Bone marrow aspirate smear.
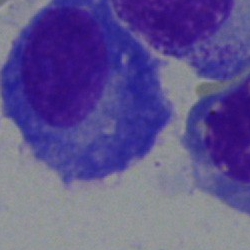

The cell is plasmacyte.